Field centered on one cell; bone marrow aspirate smear; 40× oil immersion: 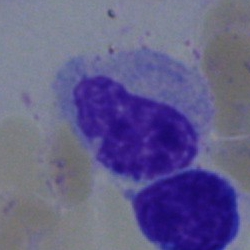
Cell at the center identified as a band-form neutrophil.